Bone marrow smear: 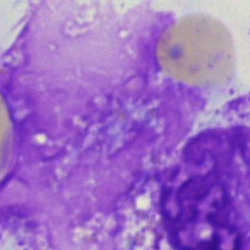
An artifact.